Peripheral blood smear.
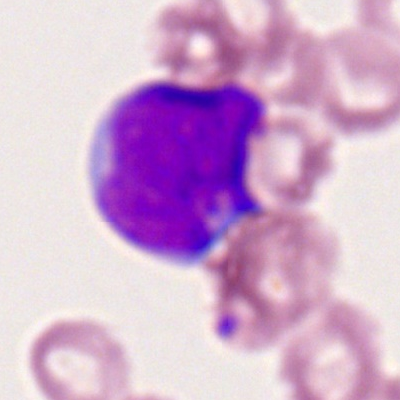

Morphology consistent with a myeloblast.